Bone marrow smear
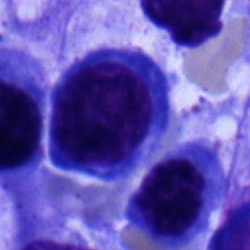 The cell shown is an erythroblast.